Bone marrow smear: 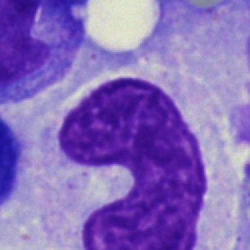

A neutrophil (band).